Bone marrow smear; cell of interest centered in the field; brightfield microscopy, 40× oil immersion — 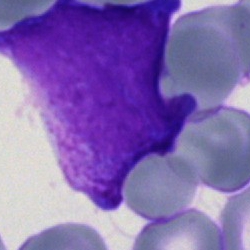
Cell type — blast.